Bone marrow smear; cropped around one cell
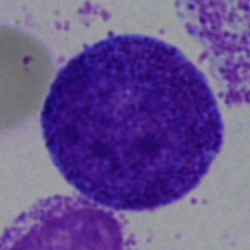 Q: What type of cell is this?
A: A promyelocyte.